Cell of interest centered in the field. Bone marrow smear.
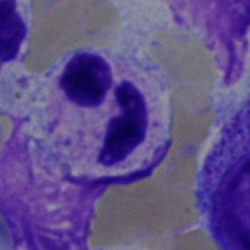 Showing a segmented neutrophil.